250×250; bone marrow smear; single-cell crop: 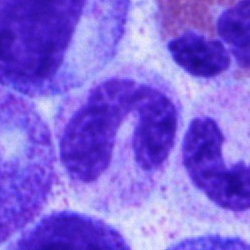 This is a stab cell.